Bone marrow aspirate smear.
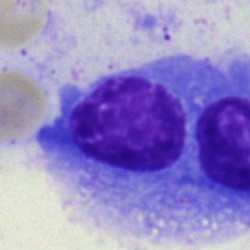Plasma cell.